Peripheral blood smear. 100× oil immersion. Romanowsky-stained.
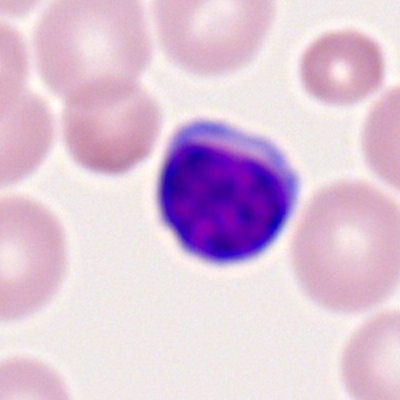 This is a typical lymphocyte.